Bone marrow aspirate smear
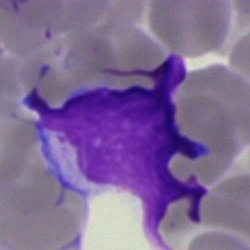
Q: What is shown here?
A: It is an artefact.